Bone marrow aspirate smear: 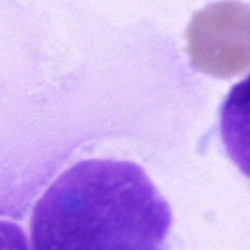
The cell is artifact.